Bone marrow smear.
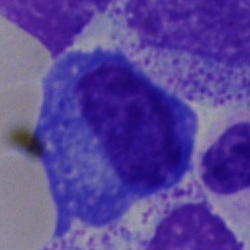 Specimen: bone marrow smear.
Cell: plasmacyte.
Lineage: lymphoid.